Bone marrow aspirate smear.
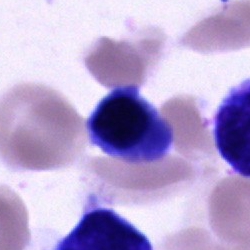

Specimen: bone marrow smear.
Classification: unidentifiable cell.